Bone marrow aspirate smear — 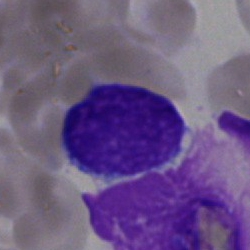

Morphological class: lymphocyte.